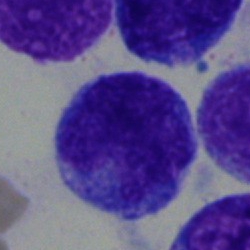

Cell — blast.